Brightfield, 40× oil-immersion objective · bone marrow aspirate smear.
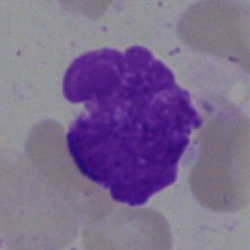

Morphological class — artifact.